Bone marrow smear:
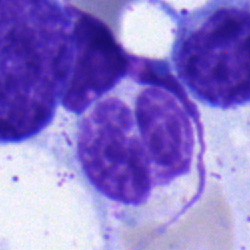Q: Identify the cell.
A: This is a stab cell.